Bone marrow smear.
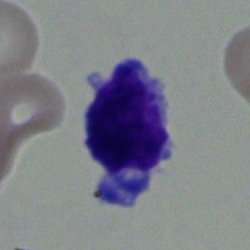
Specimen: bone marrow aspirate smear.
Cell type: lymphocyte.